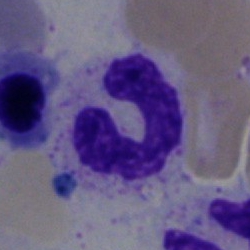

Band-form neutrophil.